Bone marrow aspirate smear: 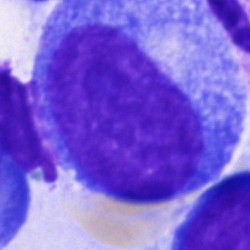

The cell shown is a progranulocyte.